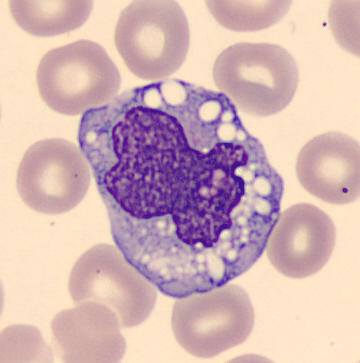Preparation: CellaVision DM96 digital cell image. Peripheral blood film.
Q: What type of cell is this?
A: This is a monocyte.